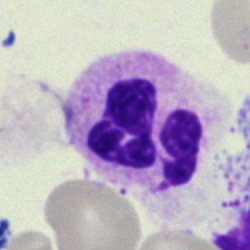

Specimen: bone marrow aspirate smear.
Cell: polymorphonuclear neutrophil.
Lineage: myeloid.